Bone marrow smear; cropped around one cell:
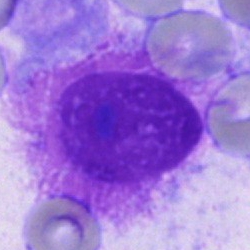Q: Identify the cell.
A: It is an other cell.